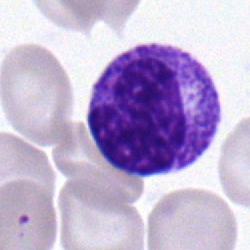

The cell shown is a neutrophil (band).